Bone marrow aspirate smear
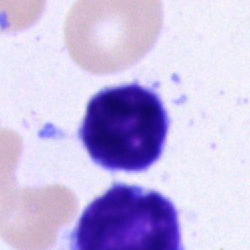

The morphological class is lymphocyte.